Bone marrow aspirate smear:
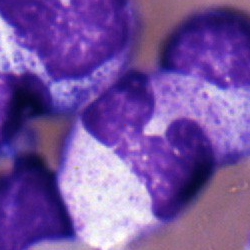Specimen: bone marrow aspirate smear.
Morphological class: polymorphonuclear neutrophil.
Lineage: myeloid.